Bone marrow aspirate smear — 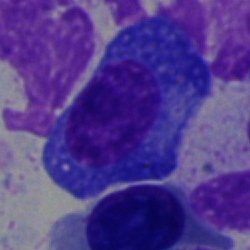{"cell_type": "plasmacyte", "lineage": "lymphoid"}